Bone marrow smear:
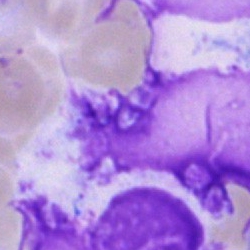
Morphology — artefact.